40× objective, oil immersion · May-Grünwald-Giemsa stain · bone marrow smear.
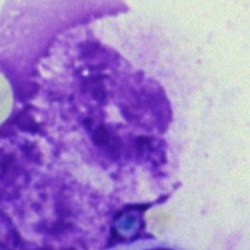
Artifact.